40× objective, oil immersion · bone marrow aspirate smear · cell of interest centered in the field.
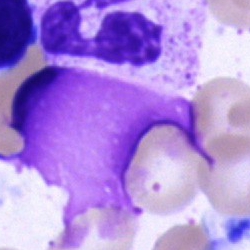
Specimen: bone marrow aspirate smear.
Classification: artifact.